40× oil immersion; bone marrow smear; May-Grünwald-Giemsa stain — 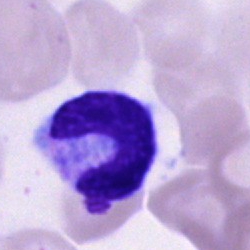 This is an artifact.